Bone marrow aspirate smear · single-cell crop.
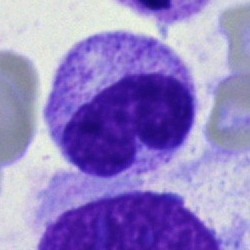Cell at the center identified as a band neutrophil.